Bone marrow smear
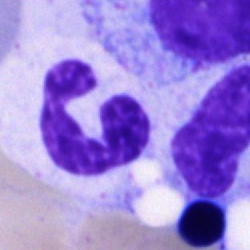

This is a polymorphonuclear neutrophil.